Bone marrow aspirate smear; field centered on one cell; brightfield microscopy, 40× oil immersion.
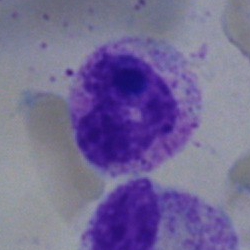 This is a polymorphonuclear neutrophil.